40× objective, oil immersion; bone marrow aspirate smear
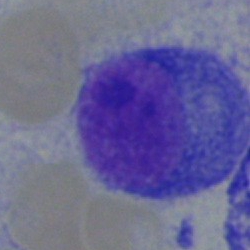
Morphological class: plasma cell.